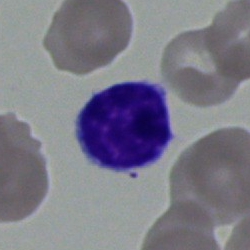
A lymphocyte on a bone marrow smear.